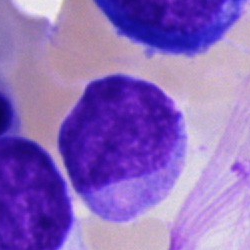

The cell is blast cell.